Bone marrow aspirate smear:
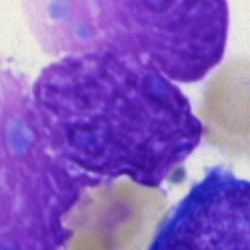

An artefact.